Bone marrow aspirate smear.
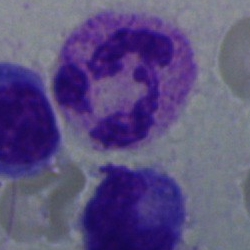 Cell at the center identified as a segmented neutrophil.